250 by 250 pixels · bone marrow smear: 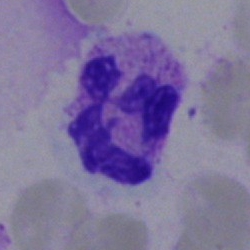 Cell: segmented neutrophil.